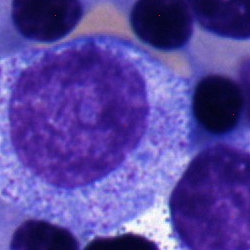 The cell shown is a promyelocyte.